May-Grünwald-Giemsa stain · bone marrow smear
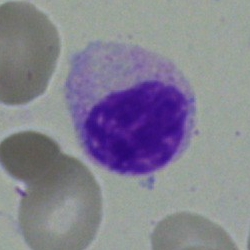Cell type = myelocyte.